Single-cell crop; bone marrow smear: 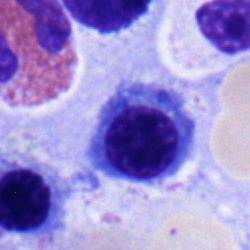This is a nucleated red blood cell.